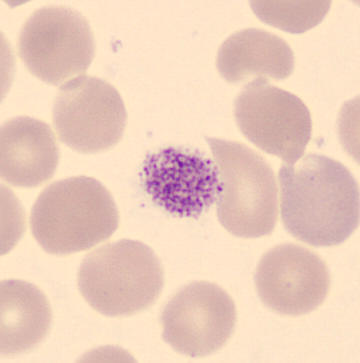
Peripheral blood smear.
Q: What is this?
A: Platelet (thrombocyte).